Peripheral blood smear; cell of interest centered in the field; May Grünwald-Giemsa stain
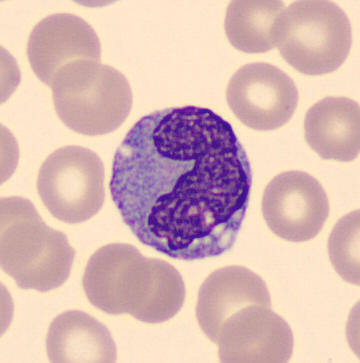Identified as a monocyte.